Bone marrow aspirate smear; brightfield microscopy, 40× oil immersion: 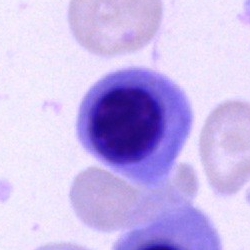Morphology consistent with a normoblast.